Peripheral blood film. CellaVision DM96 digital cell image:
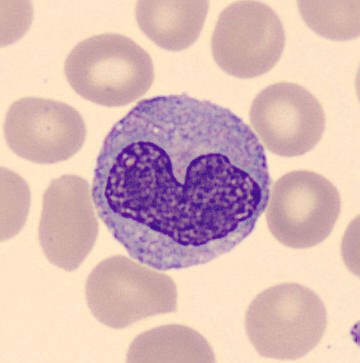Cell type: monocyte.